Bone marrow aspirate smear — 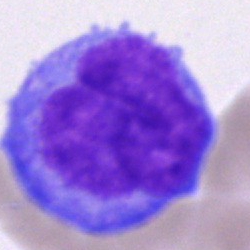 Specimen: bone marrow aspirate smear.
Cell: blast cell.